Field centered on one cell · bone marrow aspirate smear:
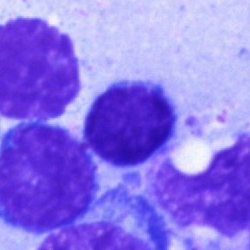Cell at the center identified as a lymphocyte.